Bone marrow aspirate smear
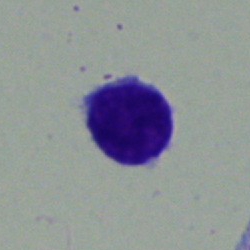
The cell is lymphocyte.